Bone marrow aspirate smear · May-Grünwald-Giemsa stain — 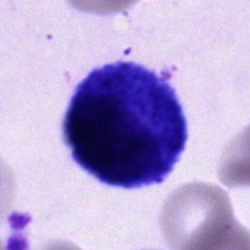 Q: Which cell type is shown here?
A: This is an unidentifiable cell.